Bone marrow aspirate smear:
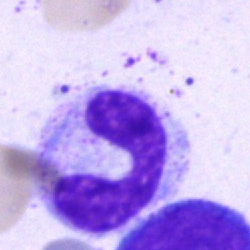
Q: Which cell type is shown here?
A: Band-form neutrophil.